Peripheral blood film: 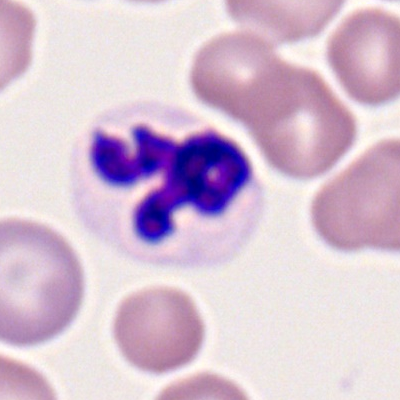
Showing a polymorphonuclear neutrophil.